Bone marrow aspirate smear:
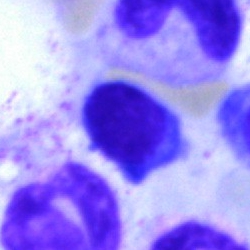 Classification: lymphocyte.